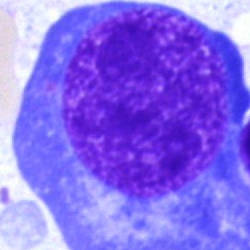
Erythroblast.